Bone marrow aspirate smear
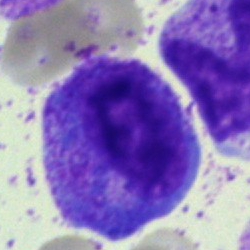Q: Identify the cell.
A: A progranulocyte.